Cropped around one cell; bone marrow smear; May-Grünwald-Giemsa stain
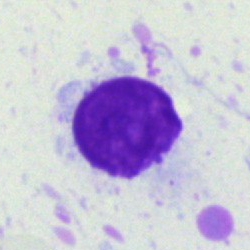

Cell type = lymphocyte.